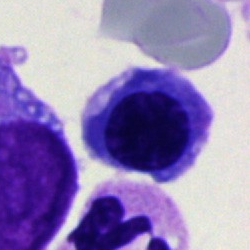Cell — normoblast.